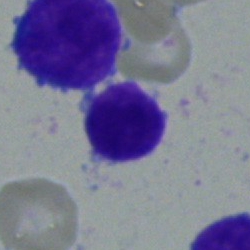The morphological class is blast.